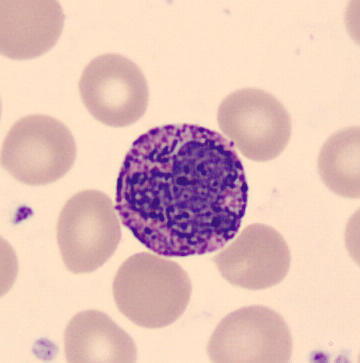
{"cell_type": "basophilic granulocyte"}

Image: Peripheral blood film.